Bone marrow smear
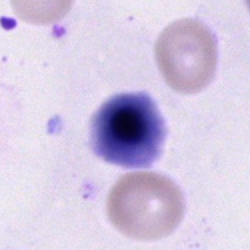

Morphology — nucleated red cell.